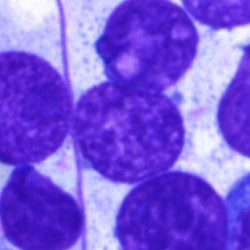Q: What is shown here?
A: Artifact.